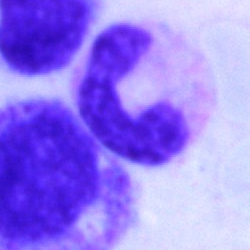Impression → band neutrophil.